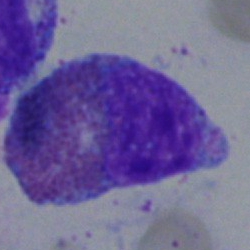 Q: Identify the cell.
A: An eosinophil.